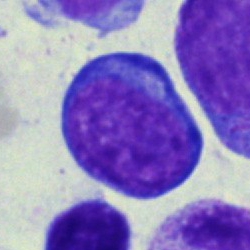 Cell type = pronormoblast.